Bone marrow smear: 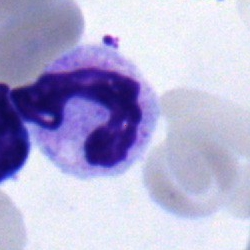 Cell type — neutrophil (band).